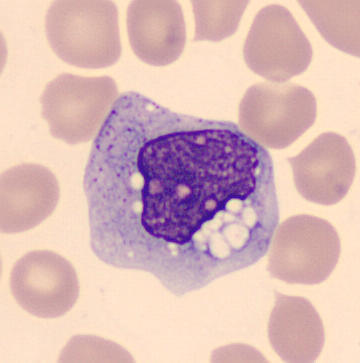

Morphology consistent with a monocyte. Peripheral blood film.